Bone marrow aspirate smear; 250×250
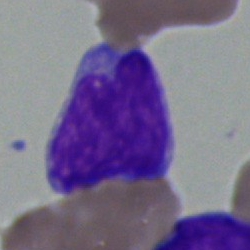 Impression — blast.